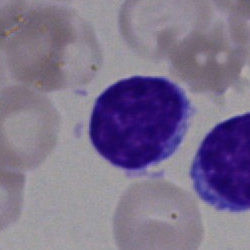

Classification — lymphocyte.